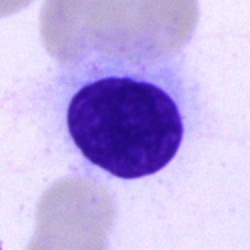 The cell type is unidentifiable cell.